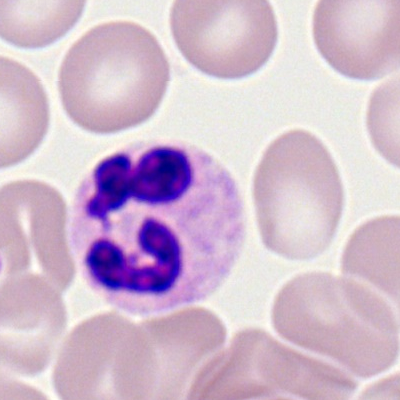
The cell shown is a segmented neutrophil.